MGG-stained · bone marrow smear · 40× objective, oil immersion — 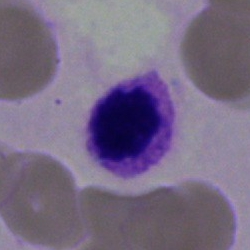A basophilic granulocyte.